Bone marrow aspirate smear · Pappenheim-stained · field centered on one cell — 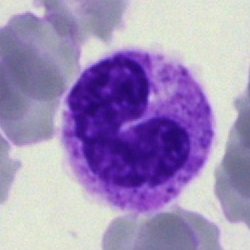

A stab cell.